Bone marrow smear — 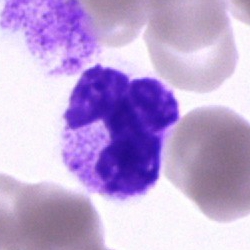Morphology consistent with a polymorphonuclear neutrophil.